Bone marrow smear. Image size 250×250: 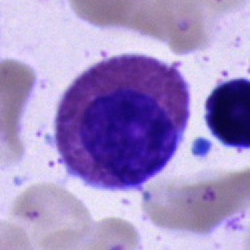This is an eosinophilic granulocyte.